40× oil immersion; 250×250 px; bone marrow aspirate smear:
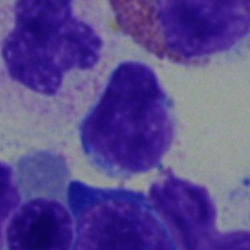
Cell = lymphocyte.